250×250. Bone marrow smear. May-Grünwald-Giemsa/Pappenheim stain: 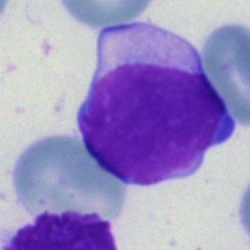

Q: Which cell type is shown here?
A: This is a lymphocyte.